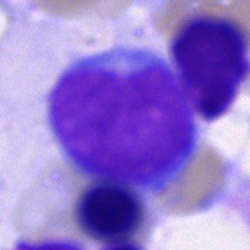

Q: Which cell type is shown here?
A: Blast cell.